Bone marrow smear · single-cell crop · 40× objective, oil immersion — 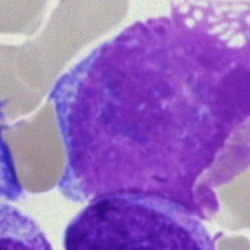Artifact.